Brightfield microscopy, 40× oil immersion. Bone marrow aspirate smear.
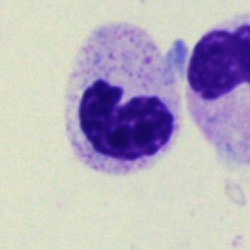 Band neutrophil.